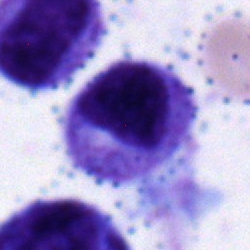
Q: What is the morphological classification of this cell?
A: Myelocyte.